Bone marrow smear
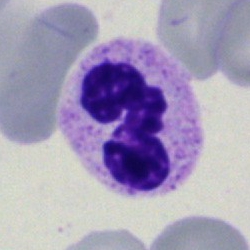

Showing a neutrophil (segmented).